Bone marrow aspirate smear — 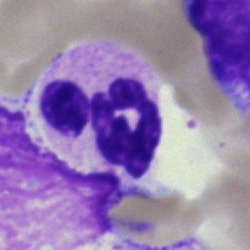
The cell shown is a polymorphonuclear neutrophil.